250 by 250 pixels. Bone marrow smear:
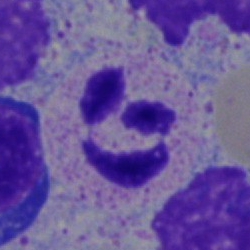 Specimen: bone marrow smear.
Cell: neutrophil (segmented).